Bone marrow aspirate smear:
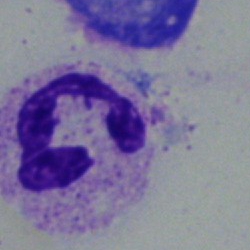Impression — segmented neutrophil.